Bone marrow smear.
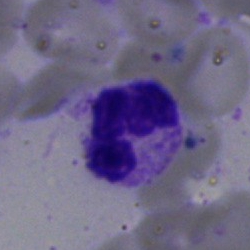
Morphological class — neutrophil (segmented).